Bone marrow smear · image size 250×250:
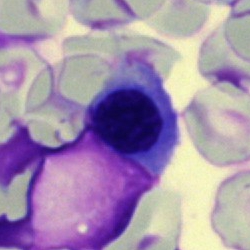 This is a nucleated red blood cell.